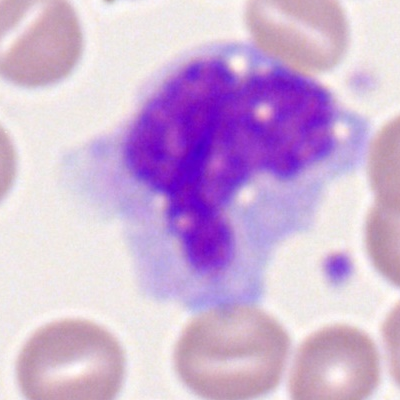Specimen: peripheral blood film.
Morphological class: monocyte.
Lineage: myeloid.